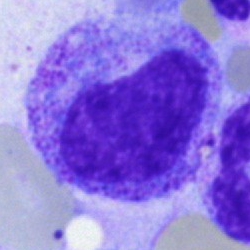

The cell is metamyelocyte.